Bone marrow aspirate smear — 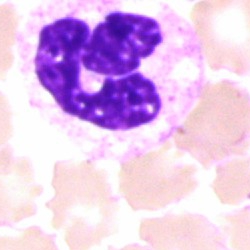Impression → segmented neutrophil.